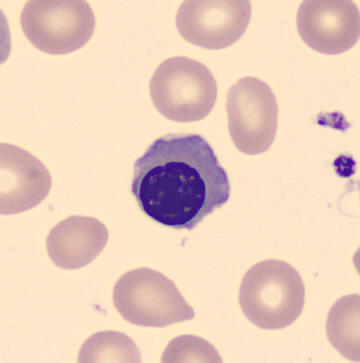 Peripheral blood film.
{"cell_type": "nucleated red cell", "lineage": "erythroid"}